Bone marrow smear:
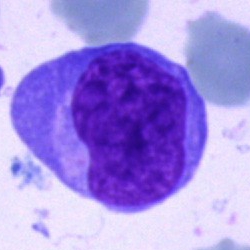 Blast.